May-Grünwald-Giemsa stain; bone marrow smear
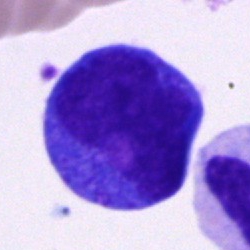 The morphological class is unidentifiable cell.